Bone marrow aspirate smear: 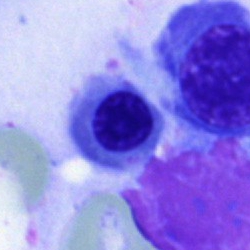
Impression — erythroblast.